Bone marrow smear; cropped around one cell.
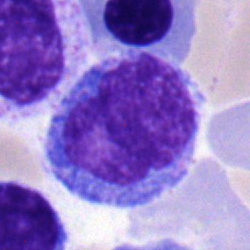 Morphological class — monocyte.